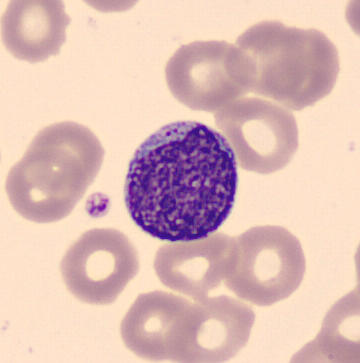Morphology → myelocyte.